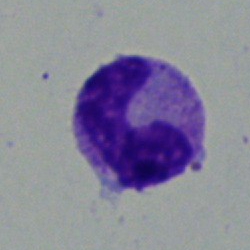Q: Identify the cell.
A: A stab cell.